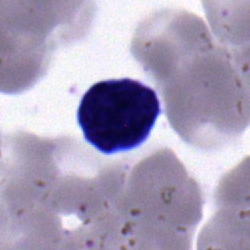 Cell at the center identified as a lymphocyte.